May-Grünwald-Giemsa stain · bone marrow aspirate smear — 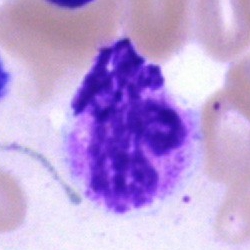Cell — artefact.